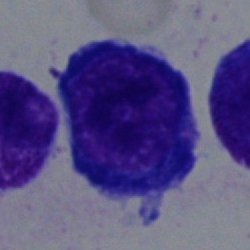

Cell type: nucleated red cell.